Bone marrow aspirate smear
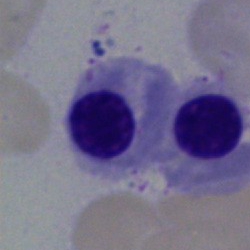
Cell type: erythroblast.